Bone marrow smear:
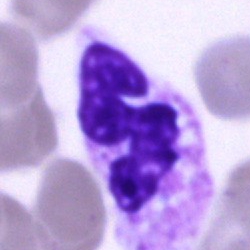 Impression — segmented neutrophil.